Image size 250×250 · bone marrow aspirate smear
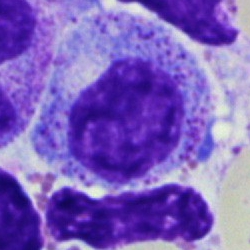
Morphology consistent with a progranulocyte.